Bone marrow aspirate smear.
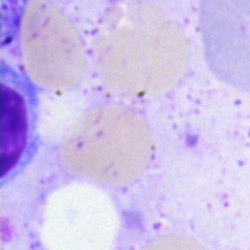 Q: What is shown here?
A: An artifact.